Bone marrow smear: 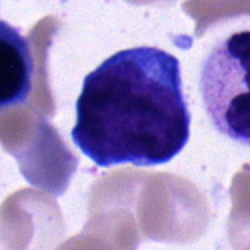
Q: What type of cell is this?
A: A blast.